Peripheral blood smear
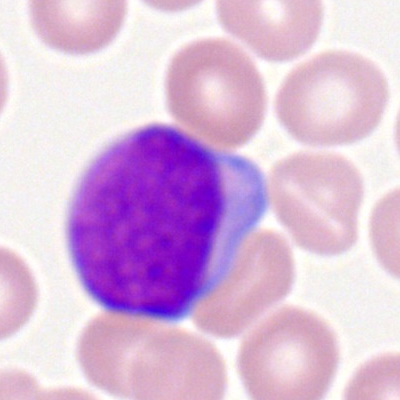 Q: What cell is this?
A: A myeloblast.